Bone marrow aspirate smear. 250 by 250 pixels: 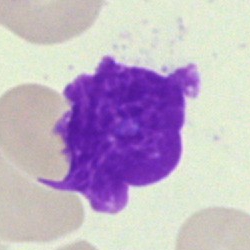

Cell at the center identified as an artefact.